Bone marrow aspirate smear:
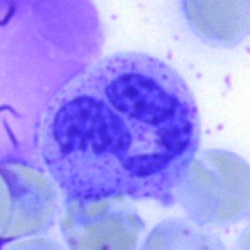 Neutrophil (segmented).